Bone marrow smear; May-Grünwald-Giemsa/Pappenheim stain; brightfield microscopy, 40× oil immersion.
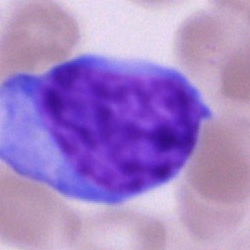
Impression → blast cell.